Bone marrow smear. MGG-stained — 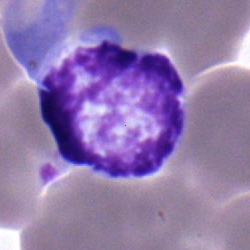

The classification is blast.